250 by 250 pixels · bone marrow aspirate smear · field centered on one cell — 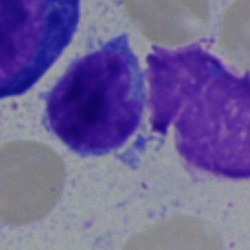
Impression — lymphocyte.